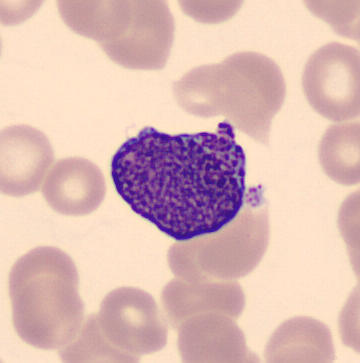 The morphological class is progranulocyte.
Preparation: Peripheral blood smear · May Grünwald-Giemsa stain · cropped around one cell.